Bone marrow aspirate smear. 250×250: 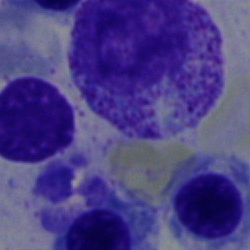
Specimen: bone marrow smear.
Cell type: myelocyte.